Bone marrow smear · 250 by 250 pixels
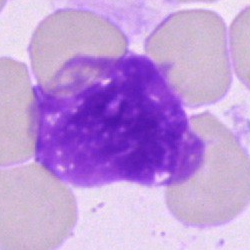

The cell type is artifact.